Image size 250×250; bone marrow smear: 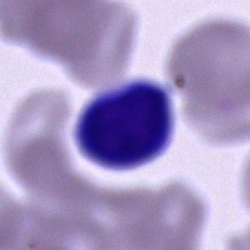 Lymphocyte.